Bone marrow aspirate smear:
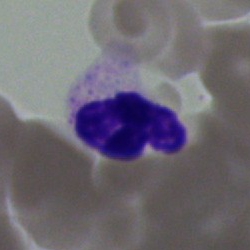
Showing a neutrophil (segmented).